Bone marrow smear
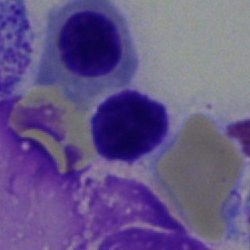Cell: lymphocyte.